Bone marrow smear — 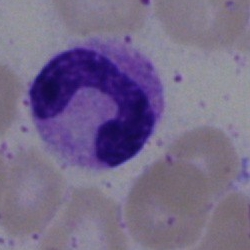
Morphological class: polymorphonuclear neutrophil.